40× oil immersion · 250×250 · bone marrow aspirate smear
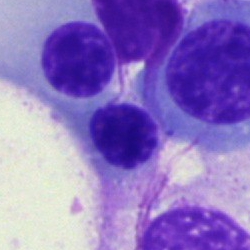 Specimen: bone marrow aspirate smear.
Cell type: normoblast.